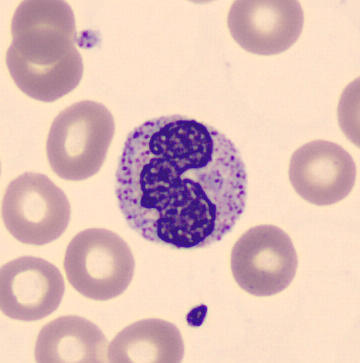
Showing a band neutrophil. Cropped around one cell; peripheral blood smear.